Bone marrow aspirate smear. 40× objective, oil immersion.
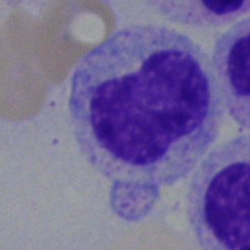

Morphology consistent with a metamyelocyte.